Bone marrow smear.
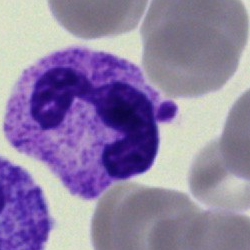
Cell type — polymorphonuclear neutrophil.